Bone marrow smear. Cropped around one cell: 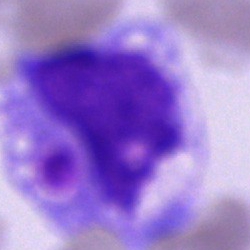

Classification: monocyte.